MGG-stained · bone marrow aspirate smear · 250 by 250 pixels — 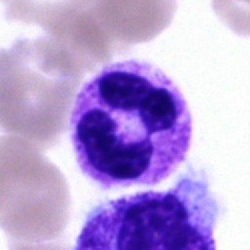
Impression → polymorphonuclear neutrophil.